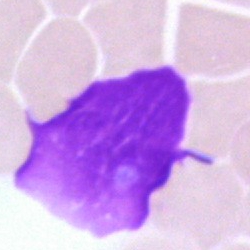

Showing an artefact.